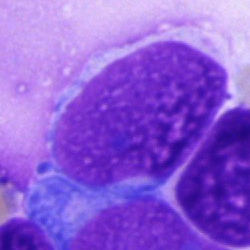

Q: Which cell type is shown here?
A: It is an unidentifiable cell.